Bone marrow aspirate smear: 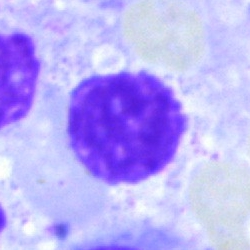

An artifact.